May-Grünwald-Giemsa stain; bone marrow aspirate smear.
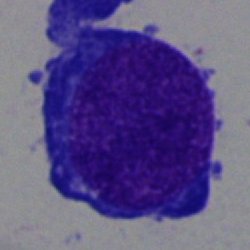
Nucleated red cell.